MGG-stained; bone marrow smear; 250×250.
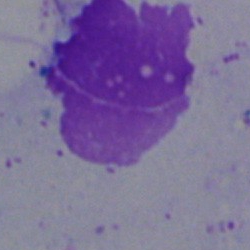
Showing an artifact.